Bone marrow smear
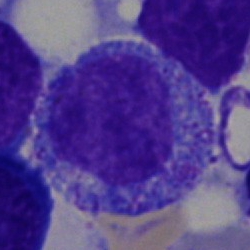

Q: Identify the cell.
A: Promyelocyte.